Bone marrow smear · image size 250×250 — 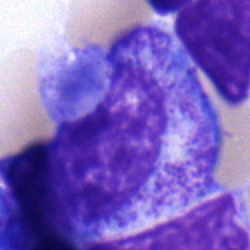
{"cell_type": "promyelocyte", "lineage": "myeloid"}